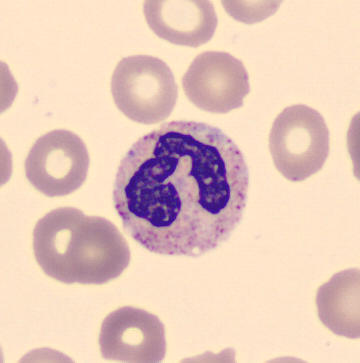
A neutrophil (band). Image: Peripheral blood smear; image size 360×363.